May-Grünwald-Giemsa stain · bone marrow aspirate smear: 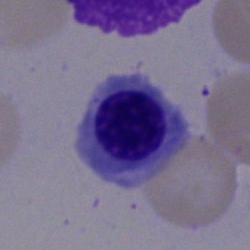A nucleated red blood cell.